Bone marrow smear:
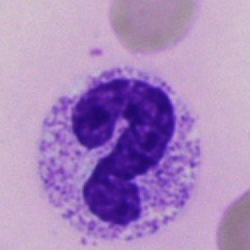
Specimen: bone marrow aspirate smear.
Cell type: segmented neutrophil.
Lineage: myeloid.